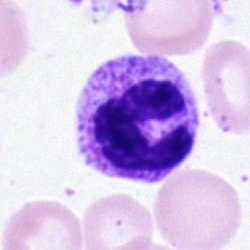

Q: Which cell type is shown here?
A: It is a segmented neutrophil.